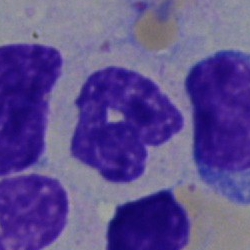 Showing a neutrophil (segmented).